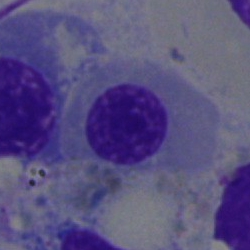

Bone marrow smear showing an erythroblast.